250×250 px · bone marrow aspirate smear — 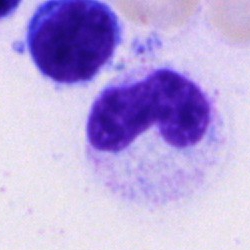

This is a band neutrophil.